Bone marrow smear · May-Grünwald-Giemsa stain
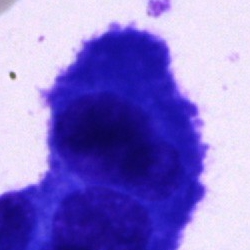Plasma cell.